Bone marrow smear:
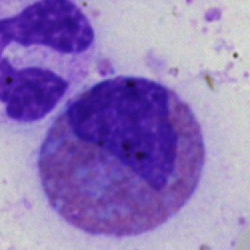
The morphological class is eosinophil.